Bone marrow aspirate smear:
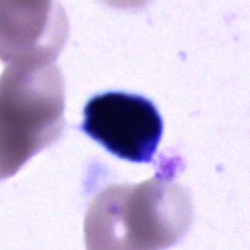 Morphology consistent with an unidentifiable cell.